250 by 250 pixels. Bone marrow smear.
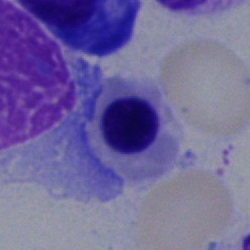

Cell type: nucleated red cell.